Brightfield microscopy, 40× oil immersion · bone marrow aspirate smear · MGG-stained.
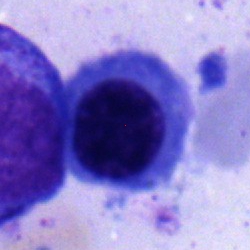Q: What type of cell is this?
A: A nucleated red cell.